Peripheral blood film.
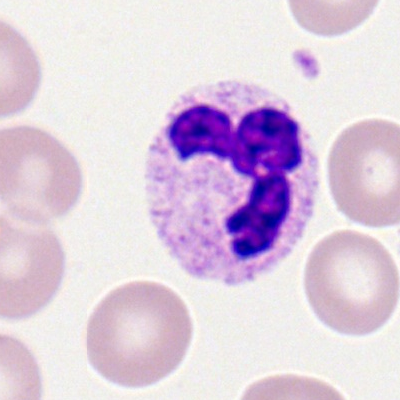Morphology consistent with a polymorphonuclear neutrophil.